Bone marrow smear
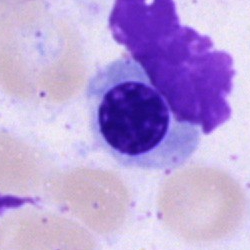Specimen: bone marrow aspirate smear.
Cell: nucleated red cell.
Lineage: erythroid.